Bone marrow smear; cell of interest centered in the field; 250×250 px:
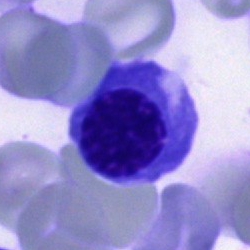
Morphology consistent with a normoblast.